Field centered on one cell; bone marrow smear
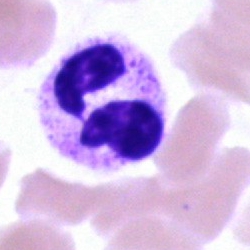
The classification is segmented neutrophil.